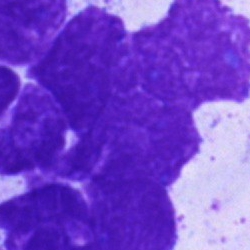
Bone marrow smear showing an artefact.